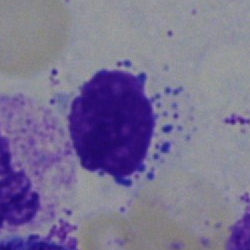 Morphology → artifact.